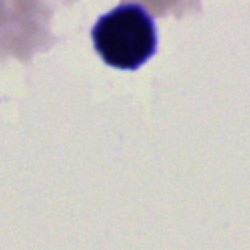The cell shown is an artefact.